Bone marrow aspirate smear. Brightfield microscopy, 40× oil immersion — 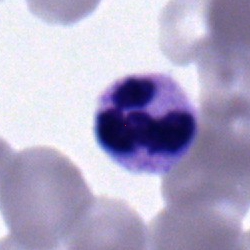Classification — segmented neutrophil.